Bone marrow aspirate smear. 40× oil immersion — 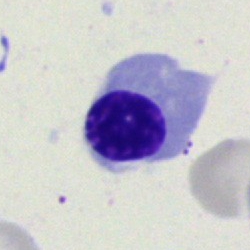Morphological class: nucleated red cell.